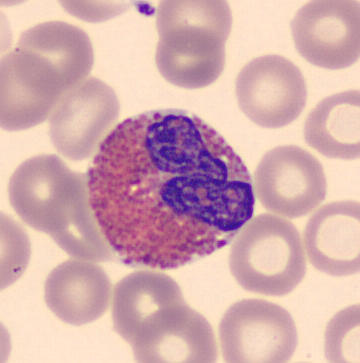Peripheral blood film.
Cell at the center identified as an eosinophil.